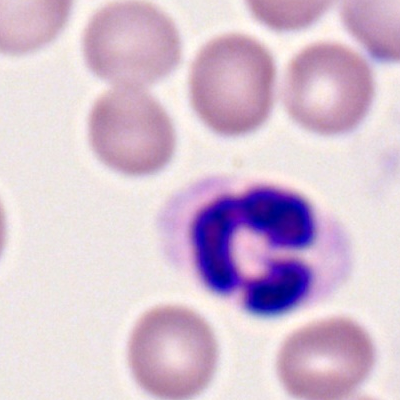
Cell — segmented neutrophil.